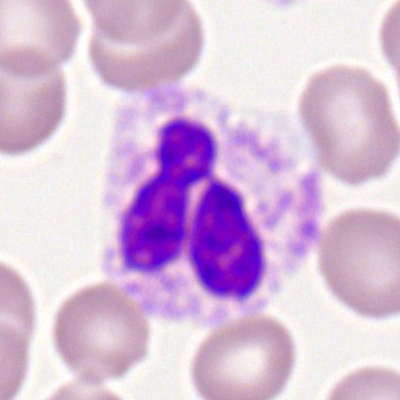 This is a neutrophil (segmented).